Bone marrow smear. Image size 250×250.
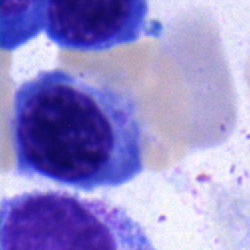An erythroblast.